Bone marrow smear; 40× objective, oil immersion:
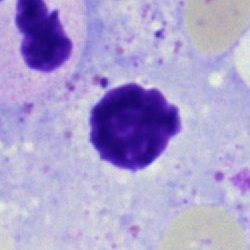The cell shown is an artefact.